Imaged on a CellaVision DM96 analyser. 360×363. Peripheral blood smear:
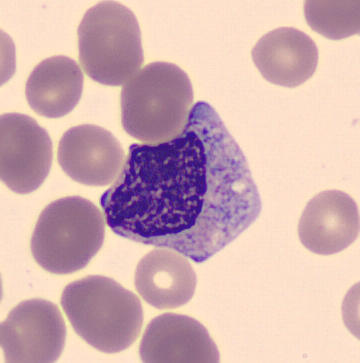

{"cell_type": "myelocyte", "lineage": "myeloid"}